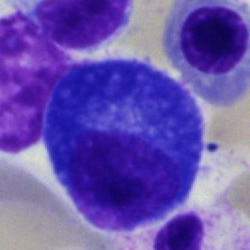
Plasma cell.